Bone marrow smear: 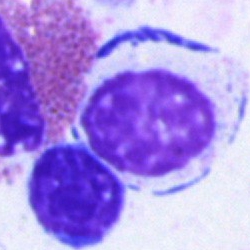

Q: What is shown here?
A: Artefact.